Bone marrow aspirate smear. May-Grünwald-Giemsa/Pappenheim stain.
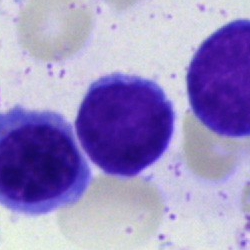 The cell shown is a lymphocyte.